Peripheral blood film
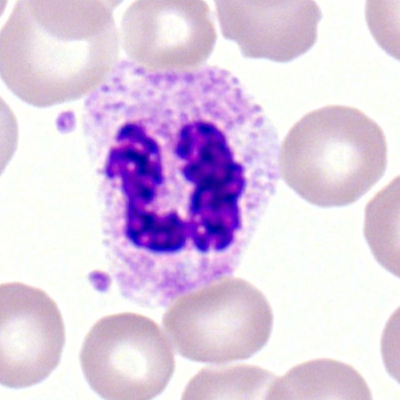Polymorphonuclear neutrophil.